Bone marrow smear.
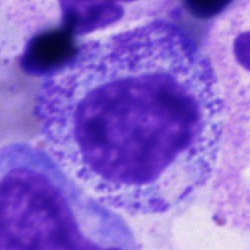Q: What is the morphological classification of this cell?
A: A progranulocyte.